Bone marrow smear.
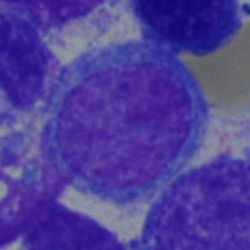

Q: Identify the cell.
A: A blast.